MGG-stained; bone marrow smear; brightfield, 40× oil-immersion objective
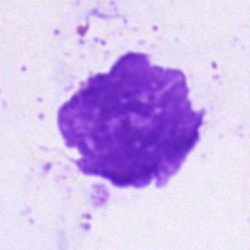
This is an artefact.